250 by 250 pixels; brightfield microscopy, 40× oil immersion; bone marrow smear.
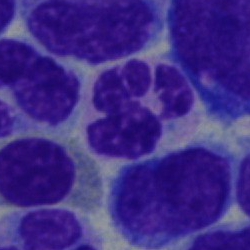 Specimen: bone marrow smear.
Cell type: neutrophil (segmented).
Lineage: myeloid.